Bone marrow aspirate smear: 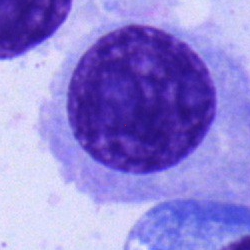This is a plasma cell.